Bone marrow smear.
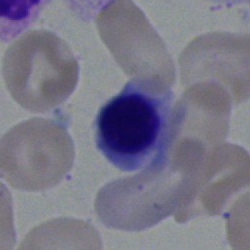
Morphology consistent with a nucleated red blood cell.